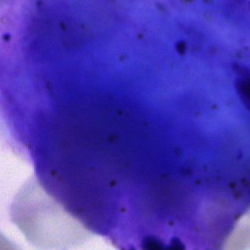

Q: What is shown here?
A: An artefact.